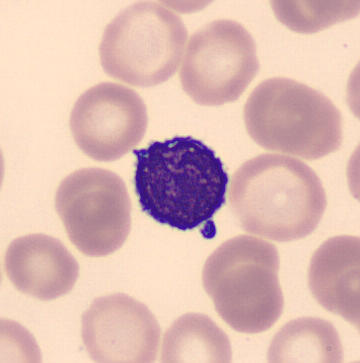

Acquisition: Peripheral blood film.

The cell shown is a lymphocyte.